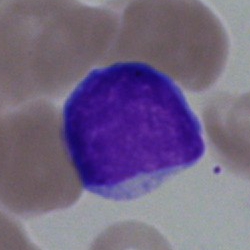

Classification = blast cell.